Bone marrow aspirate smear · 250×250: 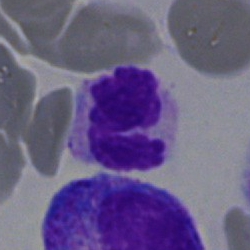 Morphology — polymorphonuclear neutrophil.